100× oil immersion, 14.14 px/µm · peripheral blood smear · 400×400: 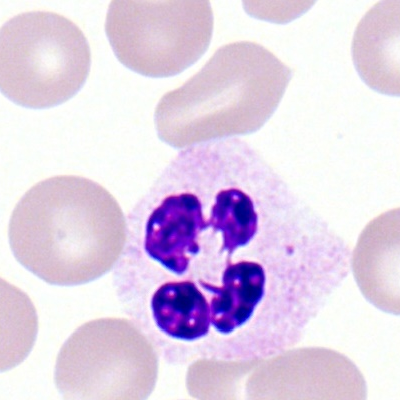A segmented neutrophil.